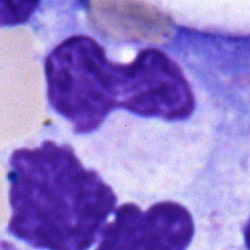

Morphology consistent with a band neutrophil.